Cropped around one cell. Bone marrow smear
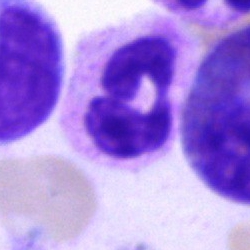

Morphology consistent with a segmented neutrophil.